Bone marrow smear:
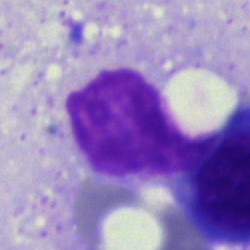Classification = artefact.